250×250 px. Bone marrow smear
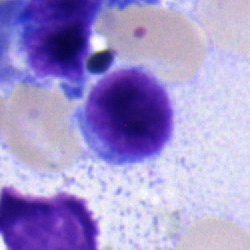 Showing a lymphocyte.